Single-cell crop; bone marrow smear:
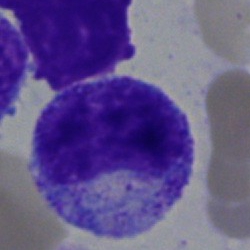
Showing a promyelocyte.